Bone marrow aspirate smear; 250×250 px:
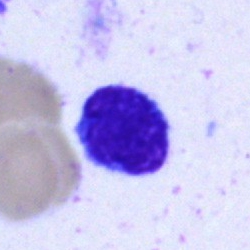Morphology consistent with a lymphocyte.